Cell of interest centered in the field · bone marrow aspirate smear:
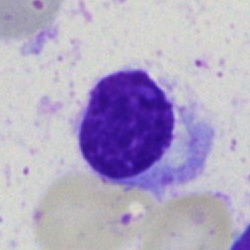 Morphology consistent with a lymphocyte.